Bone marrow smear · single-cell crop · 40× oil immersion: 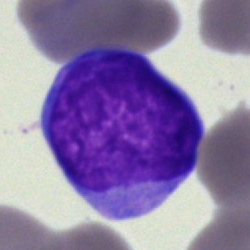
Impression → blast.